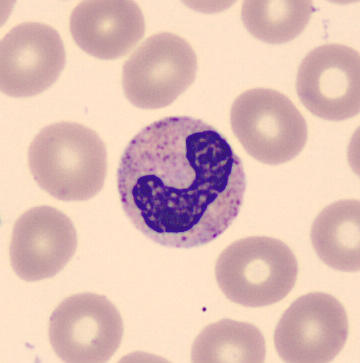
Cell type — stab cell. 360×363 · peripheral blood film.